Bone marrow smear. Brightfield microscopy, 40× oil immersion — 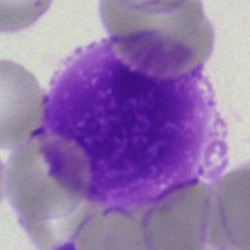
An artefact.